Bone marrow aspirate smear: 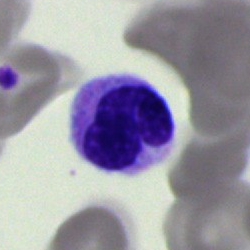 Cell at the center identified as a polymorphonuclear neutrophil.